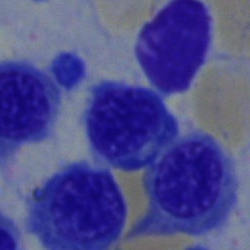Impression → erythroblast.